Bone marrow aspirate smear. Brightfield, 40× oil-immersion objective.
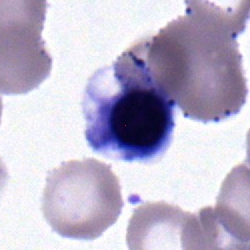Cell: nucleated red cell.